250×250; Pappenheim-stained; bone marrow smear — 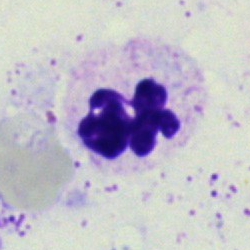The cell shown is a polymorphonuclear neutrophil.